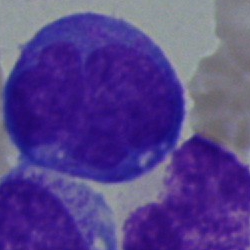
Bone marrow smear showing a blast.